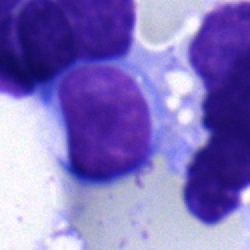
Bone marrow aspirate smear, cell at the center — lymphocyte.